Bone marrow aspirate smear — 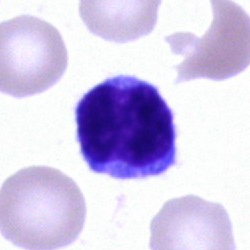 This is a lymphocyte.